Image size 250×250. Cropped around one cell. Bone marrow aspirate smear — 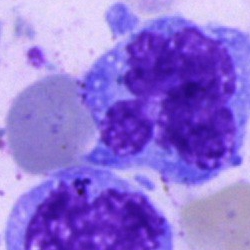Classification: monocyte.